Bone marrow aspirate smear
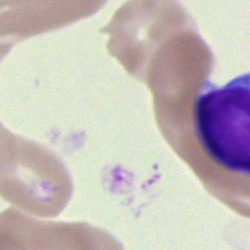

Cell = unidentifiable cell.